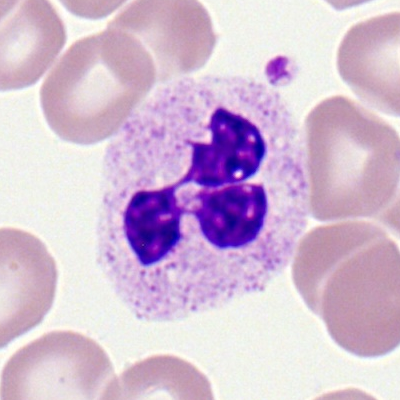 Morphology — neutrophil (segmented).